Peripheral blood smear: 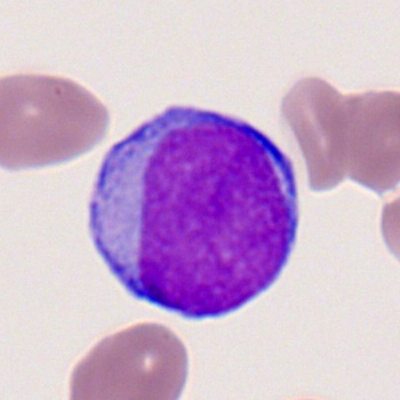 Morphological class — myeloid blast.